Bone marrow aspirate smear
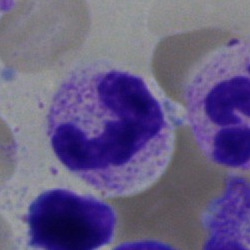 Q: What is shown here?
A: Band-form neutrophil.